Pappenheim-stained · bone marrow smear:
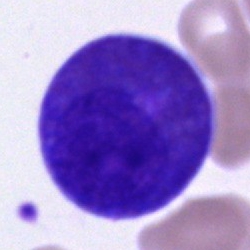 {"cell_type": "eosinophil", "lineage": "myeloid"}